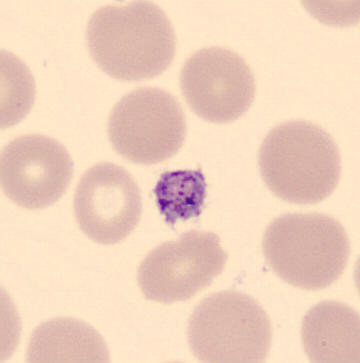 Morphological class: platelet.